400 by 400 pixels; 100× oil immersion, 14.14 px/µm; peripheral blood smear
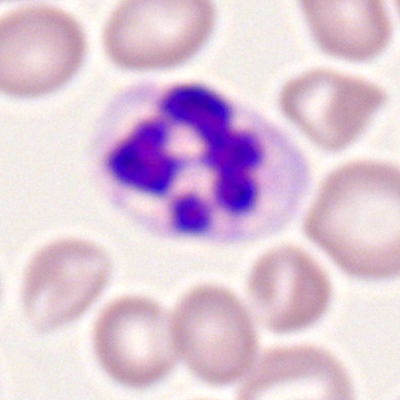Neutrophil (segmented).